250 by 250 pixels; bone marrow aspirate smear: 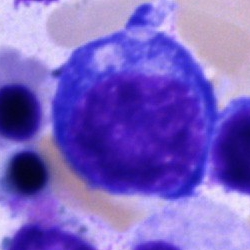 The cell type is pronormoblast.